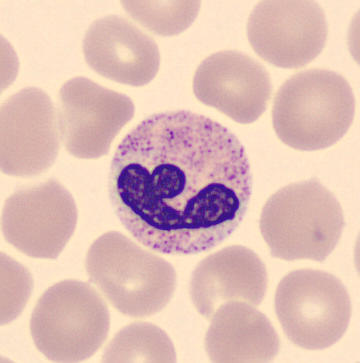Cell at the center identified as a neutrophil (band).